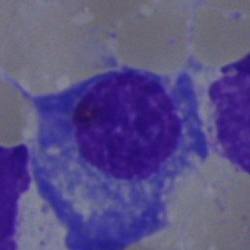 Showing a plasma cell.